Brightfield, 40× oil-immersion objective; 250 by 250 pixels; bone marrow smear: 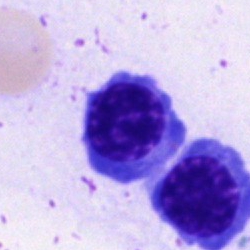

Impression → nucleated red blood cell.